Bone marrow smear. Image size 250×250: 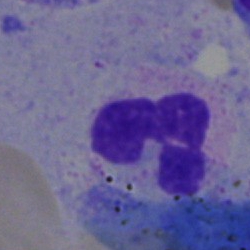

The cell shown is a polymorphonuclear neutrophil.